250 by 250 pixels · cell of interest centered in the field · bone marrow aspirate smear: 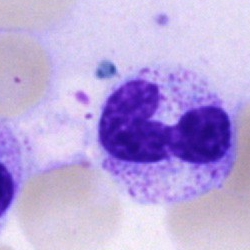This is a stab cell.